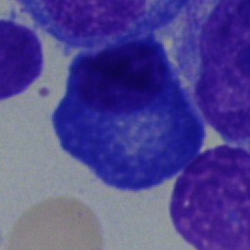

Impression → plasma cell.